Bone marrow aspirate smear.
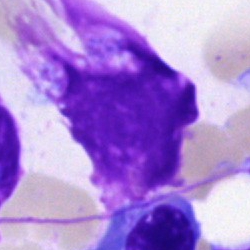
Specimen: bone marrow aspirate smear.
Morphological class: artifact.